Peripheral blood smear. Cell of interest centered in the field
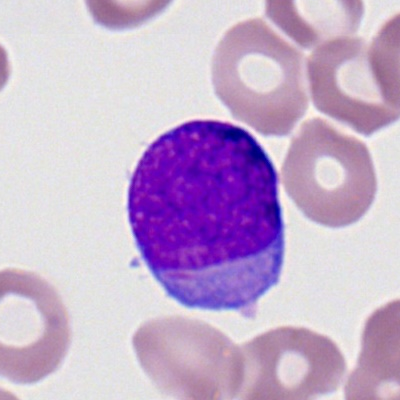 A myeloblast.